Bone marrow aspirate smear. Cell of interest centered in the field: 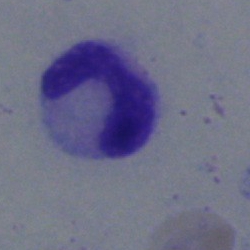 Morphological class = polymorphonuclear neutrophil.